Bone marrow smear:
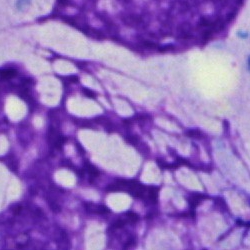 Specimen: bone marrow smear.
Cell type: artifact.